Bone marrow aspirate smear; 40× objective, oil immersion:
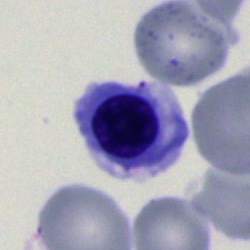 Nucleated red cell.